Bone marrow aspirate smear: 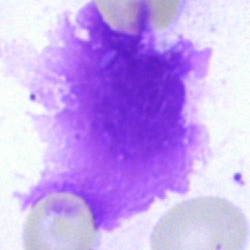 Classification = artifact.